Brightfield, 40× oil-immersion objective; bone marrow smear — 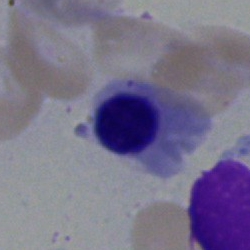Morphology consistent with a normoblast.